Bone marrow smear:
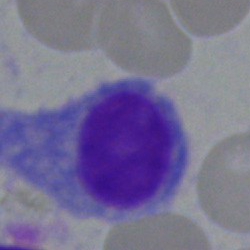
Q: What cell is this?
A: A plasma cell.